Bone marrow aspirate smear — 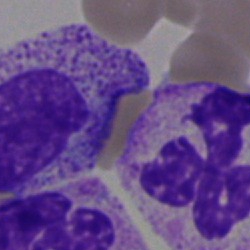 Cell type = unidentifiable cell.